250×250; bone marrow aspirate smear — 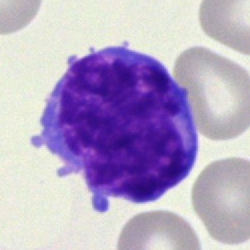

Cell type: blast.